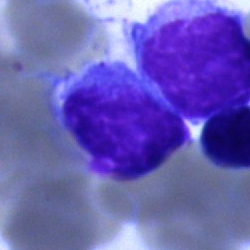 Specimen: bone marrow aspirate smear.
Morphological class: lymphocyte.
Lineage: lymphoid.